Bone marrow aspirate smear · image size 250×250
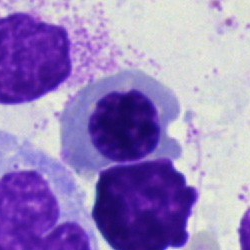Showing a nucleated red blood cell.